Bone marrow smear. Brightfield, 40× oil-immersion objective. May-Grünwald-Giemsa/Pappenheim stain:
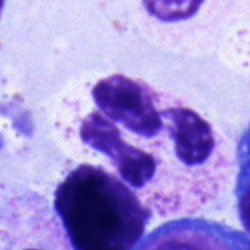Morphology → neutrophil (segmented).